Bone marrow smear.
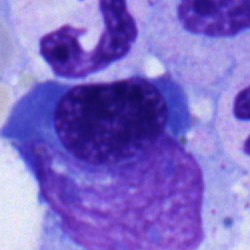

This is a segmented neutrophil.